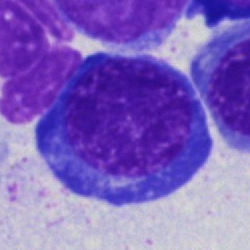 Cell type = nucleated red cell.